Bone marrow smear:
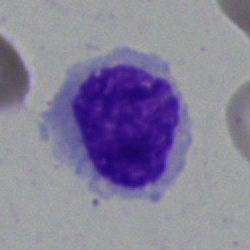 This is a lymphocyte.